May-Grünwald-Giemsa/Pappenheim stain; bone marrow smear; 250 by 250 pixels.
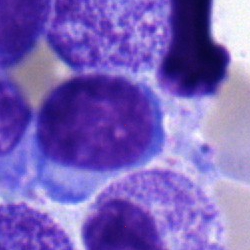

This is a lymphocyte.